Bone marrow smear.
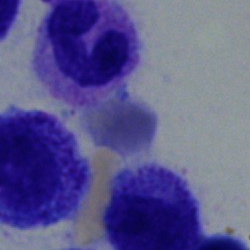
The cell is segmented neutrophil.